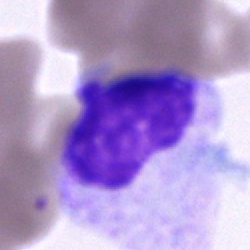Q: What type of cell is this?
A: It is an unidentifiable cell.